Peripheral blood smear · brightfield, 100× oil-immersion objective · cropped around one cell: 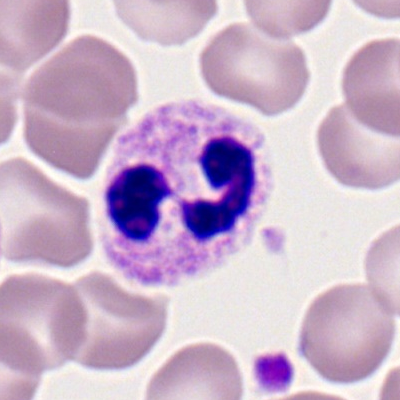

Cell at the center identified as a neutrophil (segmented).